Bone marrow aspirate smear; MGG-stained; brightfield, 40× oil-immersion objective
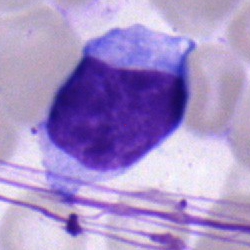

Showing a lymphocyte.